Bone marrow smear.
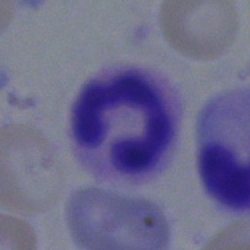 Morphology — segmented neutrophil.